Bone marrow smear
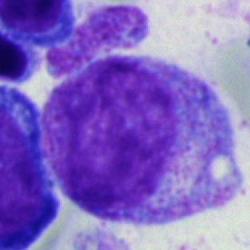 Morphological class = promyelocyte.